Peripheral blood film; 100× oil immersion; Romanowsky-stained
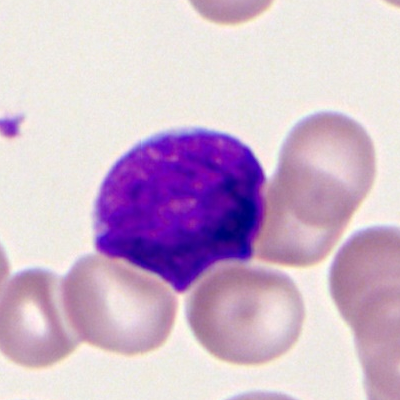

Q: What is shown here?
A: A myeloblast.